Bone marrow smear. 40× oil immersion:
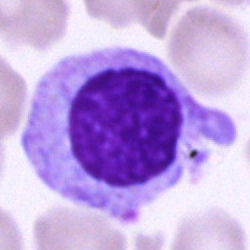
Q: What is the morphological classification of this cell?
A: It is a plasmacyte.